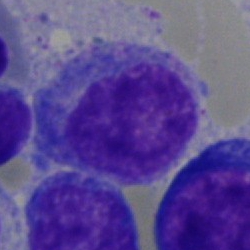 Cell type = promyelocyte.